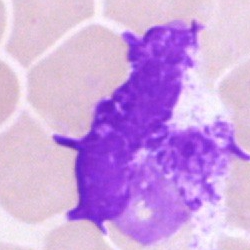Specimen: bone marrow smear.
Cell: artifact.